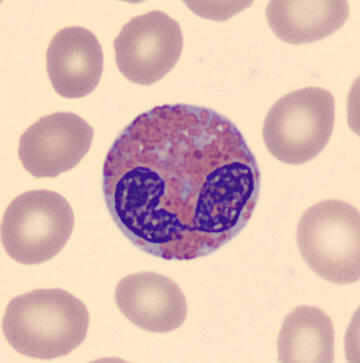Image: Peripheral blood smear; May-Grünwald-Giemsa-stained.

Cell = eosinophilic granulocyte.